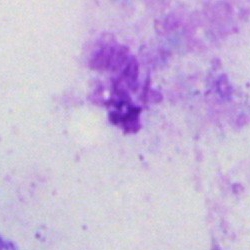 Classification = artifact.